40× oil immersion. Field centered on one cell. Bone marrow aspirate smear.
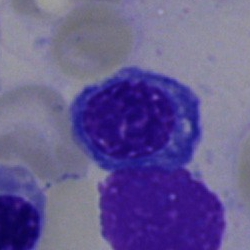 Cell — normoblast.